Peripheral blood smear — 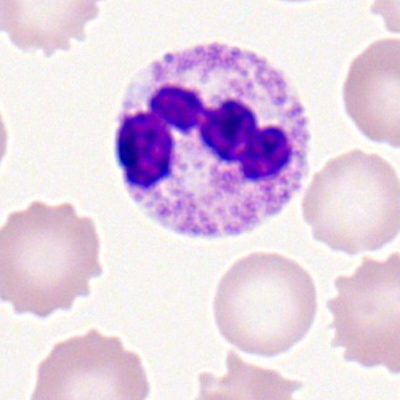Specimen: peripheral blood film.
Cell: polymorphonuclear neutrophil.